250 by 250 pixels. Bone marrow aspirate smear:
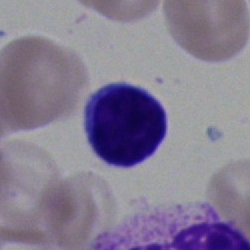
Specimen: bone marrow aspirate smear.
Classification: lymphocyte.